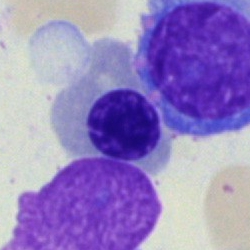
Specimen: bone marrow smear.
Morphological class: normoblast.
Lineage: erythroid.